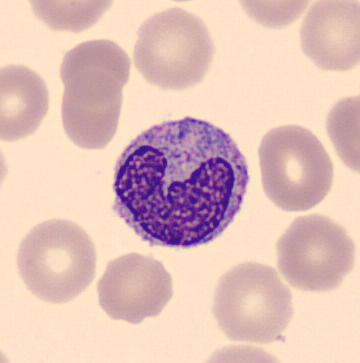 A monocyte.